Bone marrow smear. Cell of interest centered in the field — 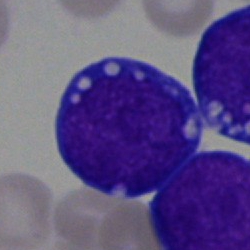 This is a blast.